Bone marrow aspirate smear — 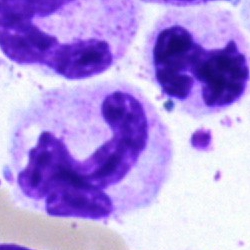 Neutrophil (segmented).